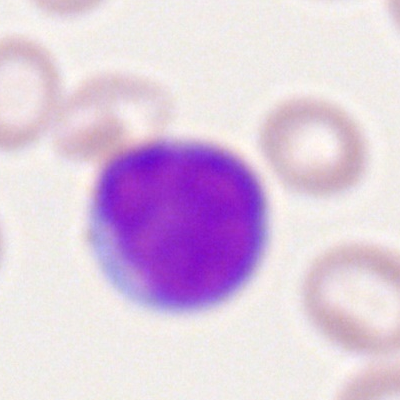

Morphological class — typical lymphocyte.